Peripheral blood smear. 400×400 px: 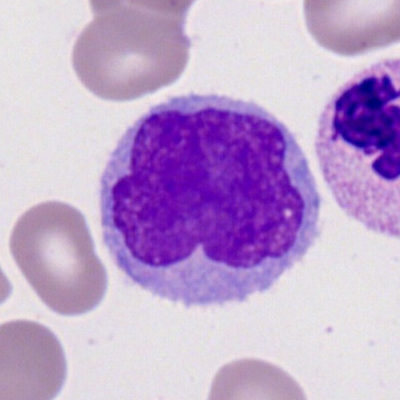
Cell at the center identified as a myeloblast.